Bone marrow aspirate smear:
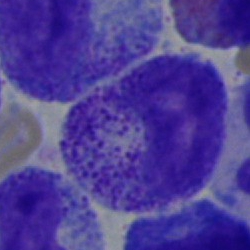Q: Identify the cell.
A: This is a myelocyte.